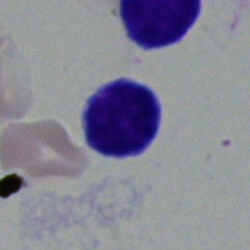 Specimen: bone marrow smear.
Morphological class: lymphocyte.